Bone marrow aspirate smear. 250×250. Pappenheim-stained: 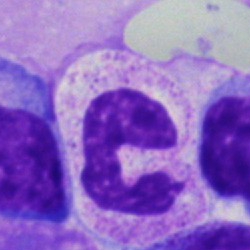

Band neutrophil.